Image size 250×250; bone marrow aspirate smear — 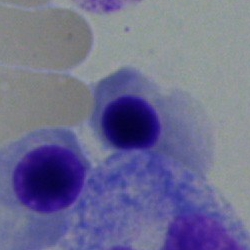
This is a nucleated red cell.